Peripheral blood film
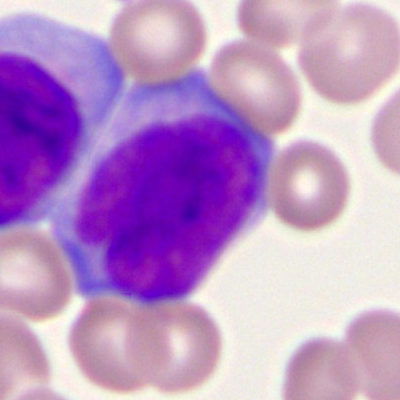

Morphology consistent with a myeloblast.